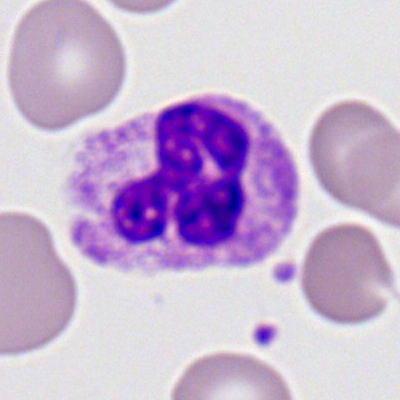 Cell type: neutrophil (segmented).